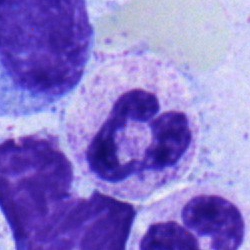

Bone marrow aspirate smear, cell at the center — neutrophil (segmented).